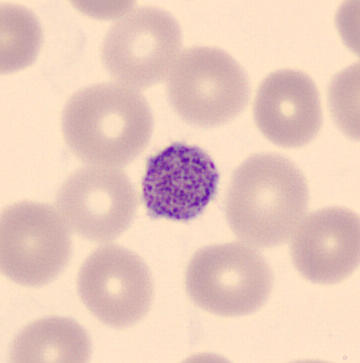

Classification: thrombocyte.
CellaVision DM96. Peripheral blood film. 360 by 363 pixels.